Pappenheim-stained · bone marrow aspirate smear: 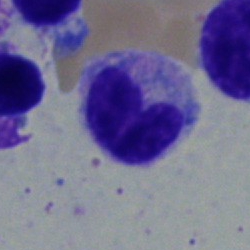
A metamyelocyte.